Bone marrow aspirate smear
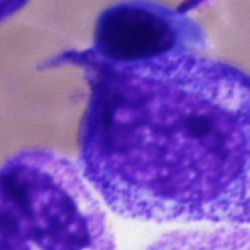Morphology → progranulocyte.